Bone marrow smear: 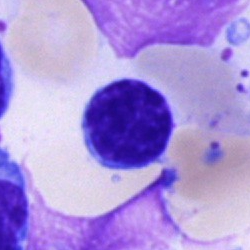

Cell at the center identified as a lymphocyte.